Bone marrow smear. 250×250.
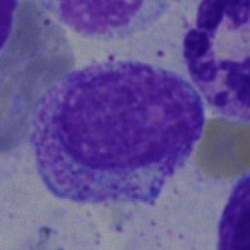
Cell = myelocyte.